250 by 250 pixels. Bone marrow aspirate smear.
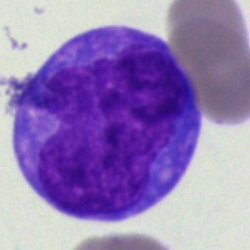
Cell at the center identified as a blast.